Bone marrow aspirate smear
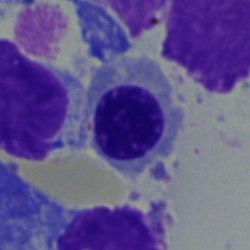
Nucleated red blood cell.